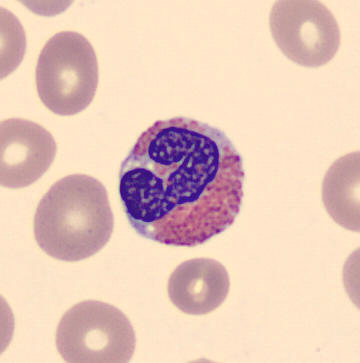Acquisition: Peripheral blood film.

Cell at the center identified as an eosinophilic granulocyte.